Single-cell crop. Bone marrow aspirate smear: 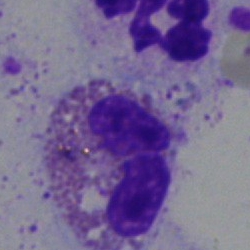

Specimen: bone marrow aspirate smear.
Cell type: eosinophil.